250×250 px; brightfield microscopy, 40× oil immersion; bone marrow aspirate smear: 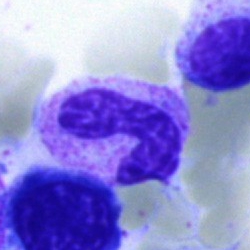Specimen: bone marrow aspirate smear.
Classification: polymorphonuclear neutrophil.